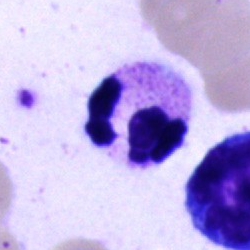

Cell type: segmented neutrophil.